Bone marrow smear: 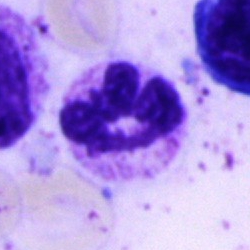Specimen: bone marrow aspirate smear.
Classification: segmented neutrophil.
Lineage: myeloid.